Bone marrow aspirate smear:
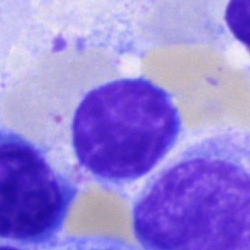This is a lymphocyte.